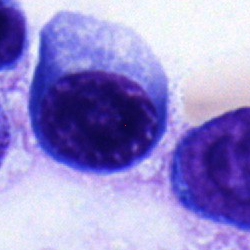 Classification: nucleated red blood cell.